Peripheral blood smear.
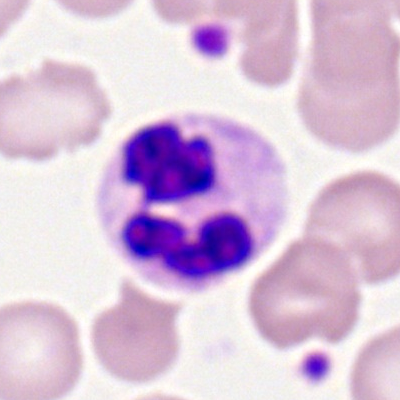 Impression → polymorphonuclear neutrophil.